Bone marrow aspirate smear — 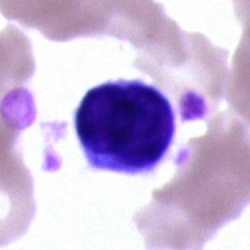 Cell at the center identified as a lymphocyte.